Bone marrow aspirate smear: 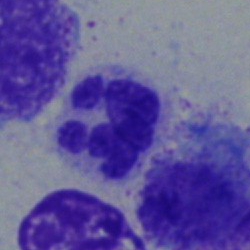 This is a segmented neutrophil.